Bone marrow smear
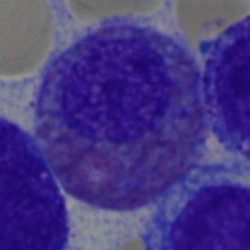
Q: Which cell type is shown here?
A: This is an eosinophilic granulocyte.